May-Grünwald-Giemsa stain. Bone marrow smear
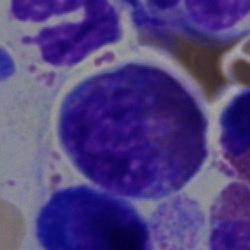Classification — eosinophil.